Bone marrow smear — 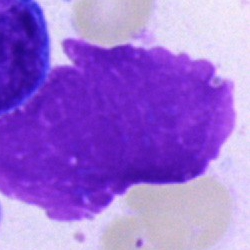 The cell type is artefact.